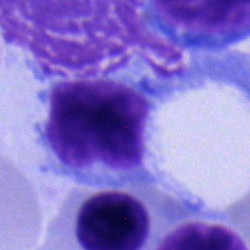 {"cell_type": "lymphocyte", "lineage": "lymphoid"}